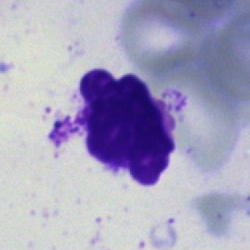 Q: What is shown here?
A: An artefact.